Bone marrow aspirate smear — 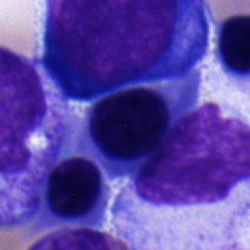
{"cell_type": "erythroblast", "lineage": "erythroid"}